Peripheral blood smear
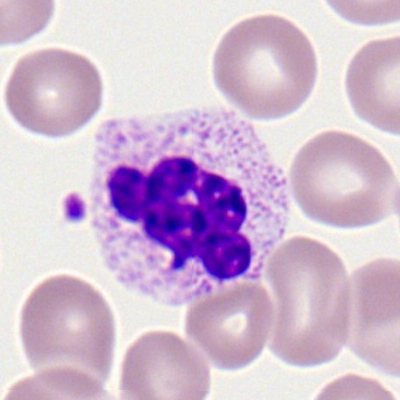 Neutrophil (segmented).